250×250 px · bone marrow aspirate smear: 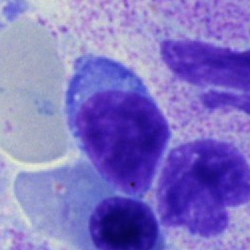
Q: What type of cell is this?
A: This is a lymphocyte.